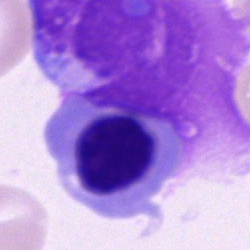 Morphology → normoblast.